Bone marrow aspirate smear
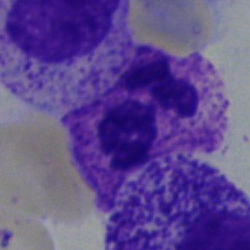

Showing a neutrophil (segmented).